Bone marrow smear:
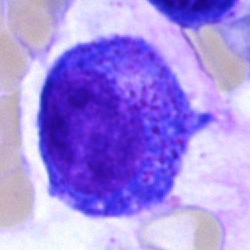

Morphology → progranulocyte.